Bone marrow smear. May-Grünwald-Giemsa/Pappenheim stain.
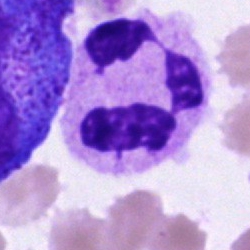 A segmented neutrophil.